Bone marrow smear; image size 250×250; cropped around one cell
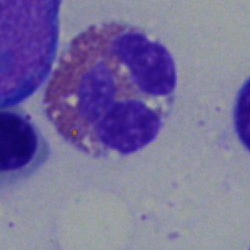

Morphology — eosinophilic granulocyte.